Bone marrow smear: 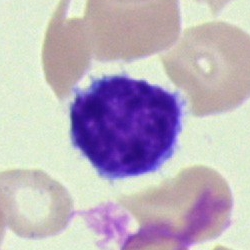 Impression — lymphocyte.